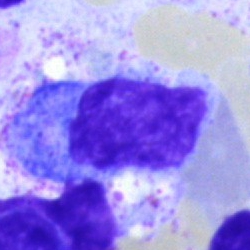The cell shown is a lymphocyte.